Bone marrow smear.
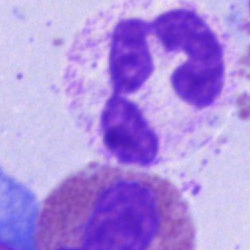

Specimen: bone marrow aspirate smear.
Cell type: neutrophil (segmented).
Lineage: myeloid.